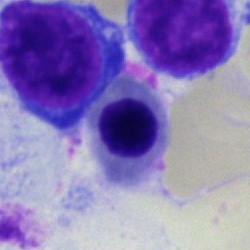

Q: What type of cell is this?
A: It is a normoblast.